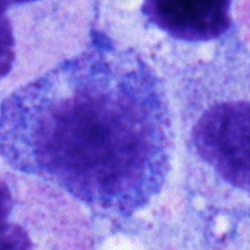Bone marrow aspirate smear, cell at the center — promyelocyte.